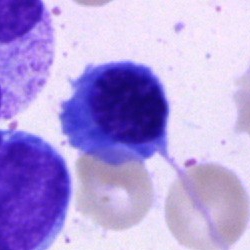

Bone marrow aspirate smear, cell at the center — erythroblast.